Bone marrow smear: 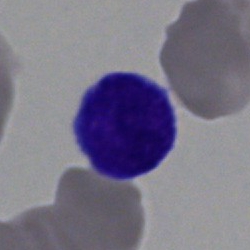

Impression — lymphocyte.